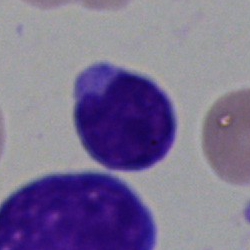 Bone marrow aspirate smear, cell at the center — blast cell.